Bone marrow aspirate smear · 40× objective, oil immersion
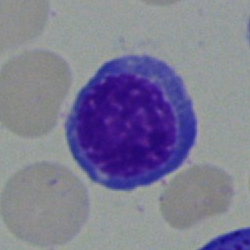Q: Which cell type is shown here?
A: Normoblast.